Bone marrow aspirate smear — 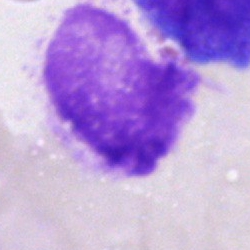This is an artefact.